Bone marrow aspirate smear · cell of interest centered in the field · May-Grünwald-Giemsa/Pappenheim stain — 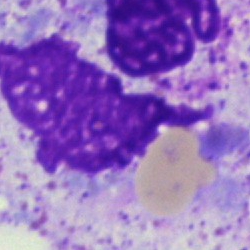 Q: What is shown here?
A: Artefact.